Bone marrow smear · cropped around one cell:
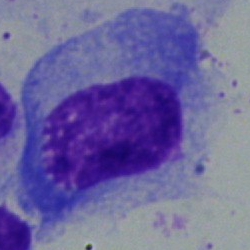

Plasmacyte.